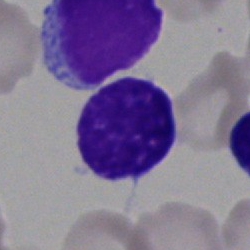The classification is lymphocyte.